Bone marrow aspirate smear. Image size 250×250.
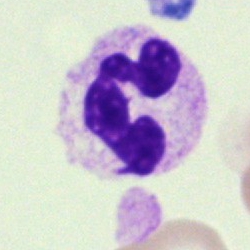 Showing a neutrophil (segmented).